Pappenheim-stained; bone marrow smear; image size 250×250: 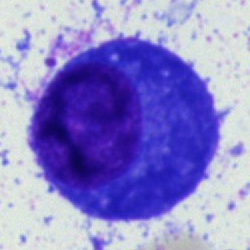 Cell at the center identified as a plasmacyte.